Romanowsky-stained. Peripheral blood smear:
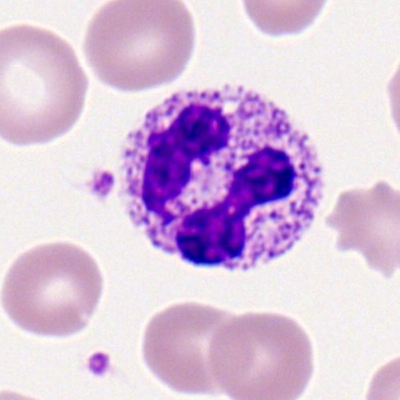

Classification = segmented neutrophil.